Bone marrow smear; cropped around one cell:
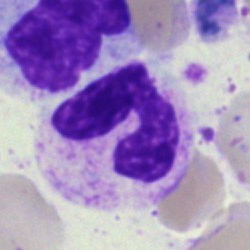
Q: Identify the cell.
A: It is a segmented neutrophil.